Bone marrow smear: 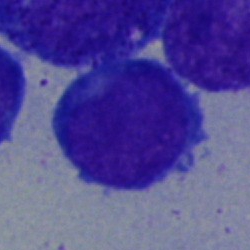

Cell = blast.